MGG-stained; bone marrow aspirate smear:
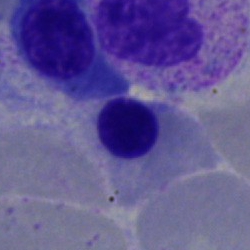
Q: What type of cell is this?
A: Normoblast.